Bone marrow smear · MGG-stained: 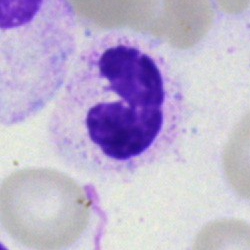Specimen: bone marrow aspirate smear.
Cell: polymorphonuclear neutrophil.
Lineage: myeloid.